Cropped around one cell · bone marrow aspirate smear.
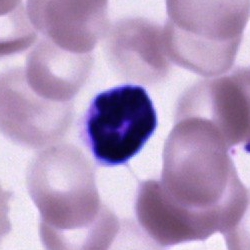

Morphological class — unidentifiable cell.